Bone marrow smear: 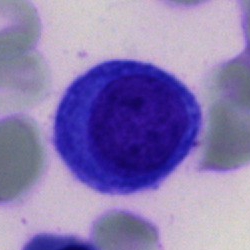

{"cell_type": "blast cell"}